Bone marrow smear — 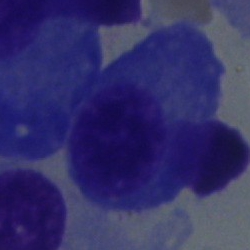

Morphology consistent with a plasmacyte.